Field centered on one cell. 40× objective, oil immersion. Bone marrow aspirate smear:
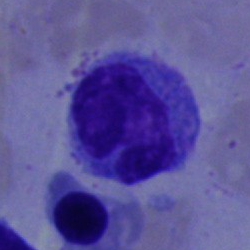 Q: What type of cell is this?
A: This is a monocyte.